Single-cell crop · bone marrow smear
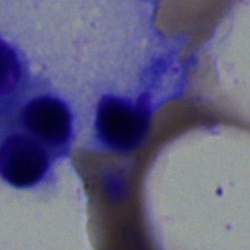

Impression — normoblast.